Bone marrow aspirate smear. 250 by 250 pixels:
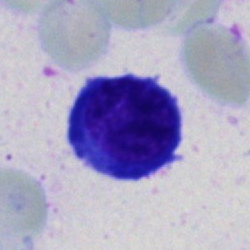 Q: Identify the cell.
A: It is a plasma cell.